Peripheral blood film.
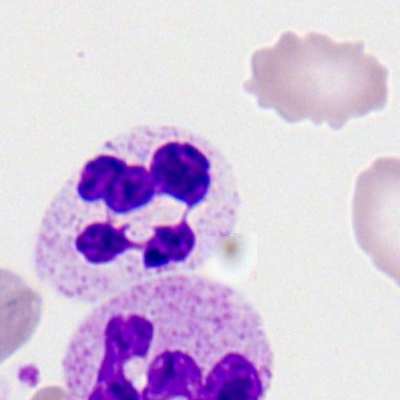 {"cell_type": "neutrophil (segmented)"}